Bone marrow aspirate smear; May-Grünwald-Giemsa/Pappenheim stain; cropped around one cell: 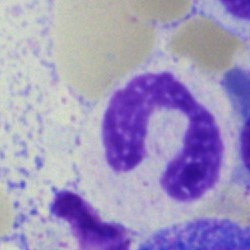
Specimen: bone marrow smear.
Cell type: polymorphonuclear neutrophil.
Lineage: myeloid.